Bone marrow aspirate smear. Pappenheim-stained.
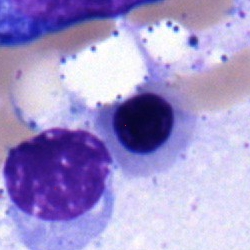Morphological class = nucleated red blood cell.